Brightfield, 40× oil-immersion objective. Bone marrow aspirate smear
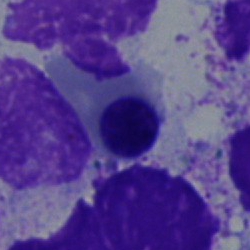 This is a nucleated red cell.